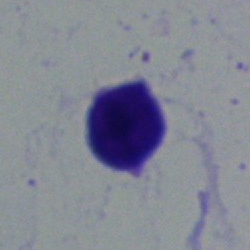
Bone marrow aspirate smear, cell at the center — lymphocyte.